Bone marrow smear. Cropped around one cell: 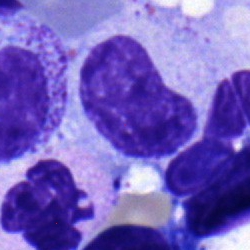

Metamyelocyte.